Bone marrow smear:
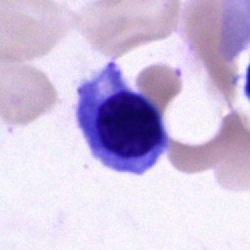

Q: What is the morphological classification of this cell?
A: This is an erythroblast.